Single-cell crop · bone marrow smear · 40× objective, oil immersion
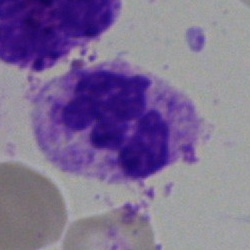
Cell type = neutrophil (segmented).